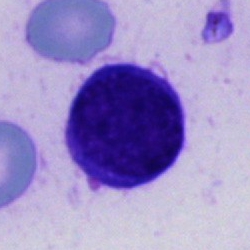
Cell: unidentifiable cell.